MGG-stained. Bone marrow aspirate smear:
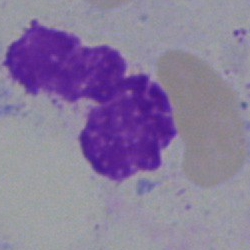 Q: What is shown here?
A: This is an artifact.